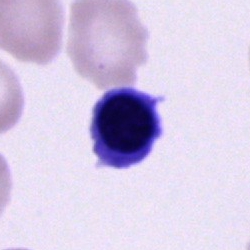Q: What is the morphological classification of this cell?
A: It is a nucleated red cell.